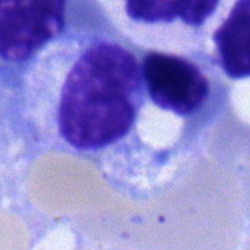
The cell type is band neutrophil.